Bone marrow smear
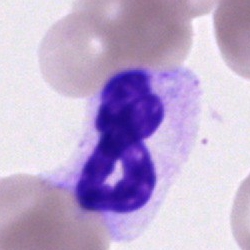
Specimen: bone marrow smear.
Cell: neutrophil (segmented).
Lineage: myeloid.